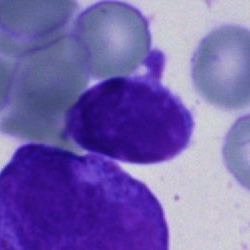Single-cell crop from a bone marrow smear: lymphocyte.